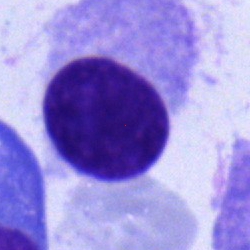The morphological class is plasmacyte.